Brightfield, 40× oil-immersion objective · image size 250×250 · bone marrow smear:
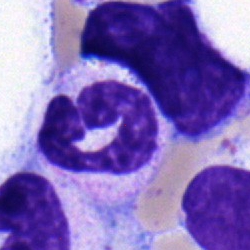
Q: What cell is this?
A: This is a polymorphonuclear neutrophil.